Peripheral blood film — 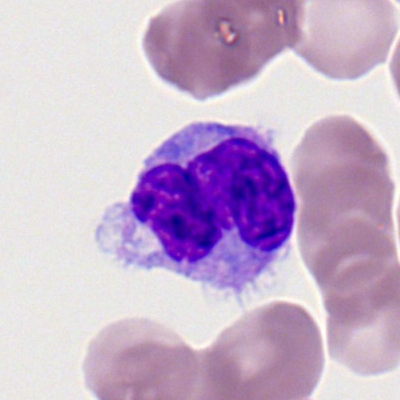
{"cell_type": "monocyte", "lineage": "myeloid"}